Peripheral blood film. 400 by 400 pixels
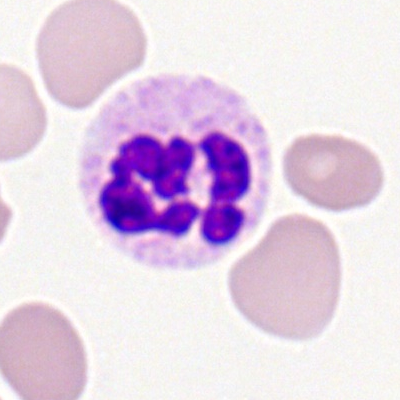Morphology — neutrophil (segmented).